Bone marrow aspirate smear:
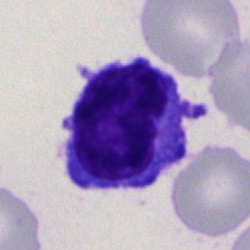
{"cell_type": "lymphocyte", "lineage": "lymphoid"}